Bone marrow smear — 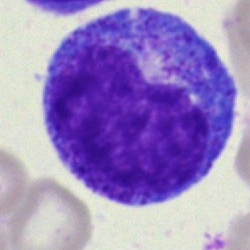The cell shown is a promyelocyte.